Bone marrow smear:
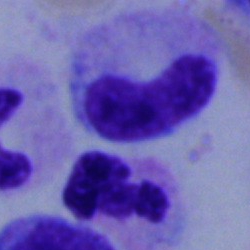

Morphological class: band-form neutrophil.